Bone marrow aspirate smear; 250×250; Pappenheim-stained
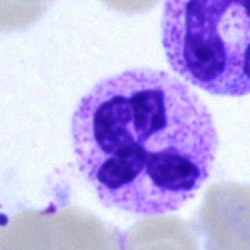 Morphology consistent with a neutrophil (segmented).